Bone marrow smear
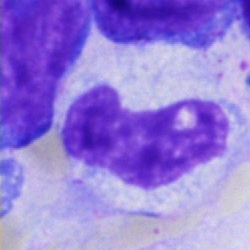 An unidentifiable cell.